400 by 400 pixels; peripheral blood smear — 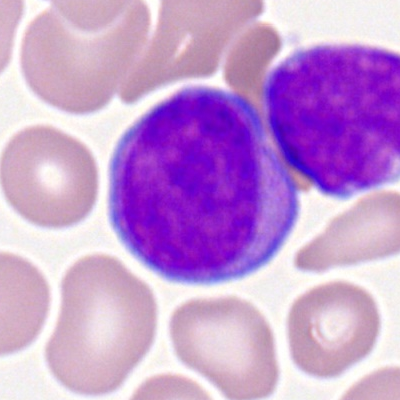

Myeloid blast.